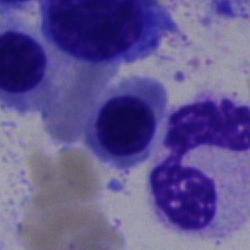
{"cell_type": "nucleated red blood cell", "lineage": "erythroid"}